Bone marrow aspirate smear:
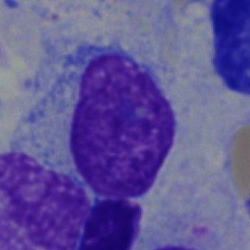
Morphology consistent with a lymphocyte.